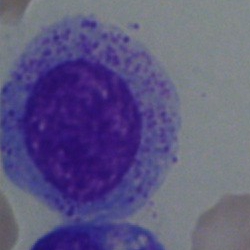
Morphology consistent with a myelocyte.